Bone marrow smear.
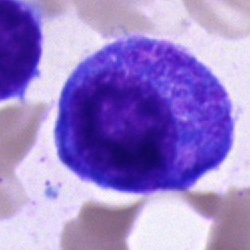

Cell type = promyelocyte.